Peripheral blood film · image size 400×400 · Romanowsky stain.
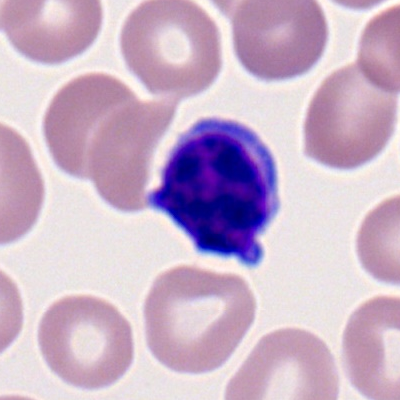

Morphological class: lymphocyte.